100× oil immersion, 14.14 px/µm · peripheral blood film — 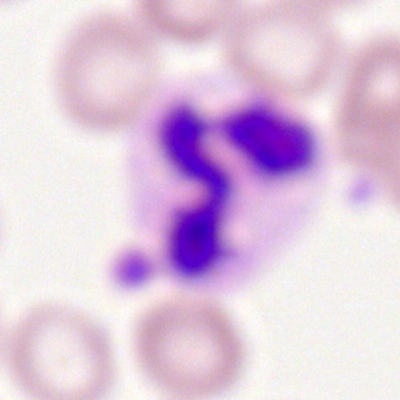 Polymorphonuclear neutrophil.